Bone marrow aspirate smear.
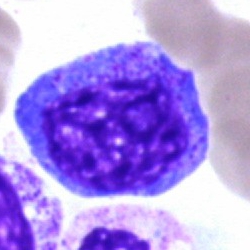 This is a progranulocyte.